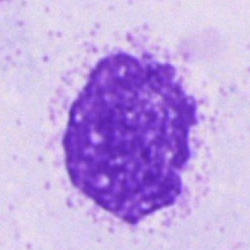Q: What is shown here?
A: An artefact.